Peripheral blood smear: 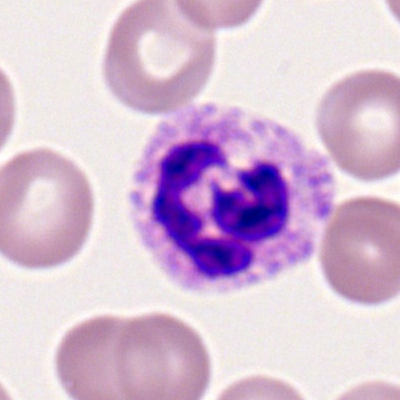 Q: What is the morphological classification of this cell?
A: A polymorphonuclear neutrophil.